May-Grünwald-Giemsa stain · brightfield microscopy, 40× oil immersion · bone marrow smear — 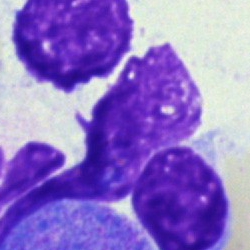

The cell shown is an artifact.